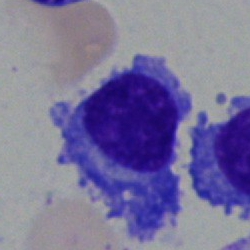
{"cell_type": "plasma cell", "lineage": "lymphoid"}